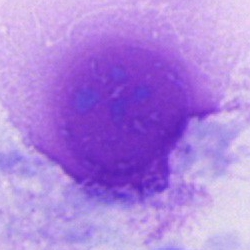A cell not matching the other categories.